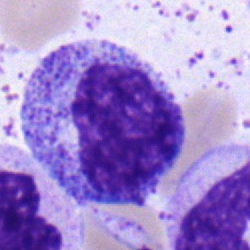Showing a myelocyte.